Bone marrow aspirate smear — 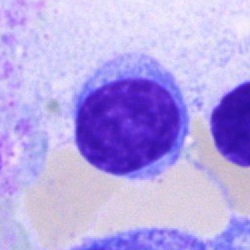

Cell at the center identified as a lymphocyte.